Bone marrow smear:
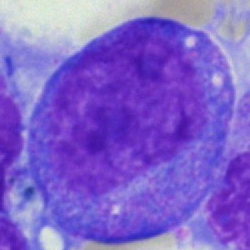 Q: What is the morphological classification of this cell?
A: A progranulocyte.